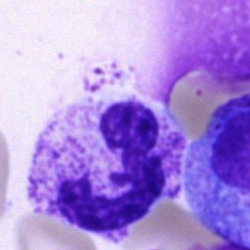 Q: What type of cell is this?
A: It is a segmented neutrophil.